Bone marrow aspirate smear; single-cell crop — 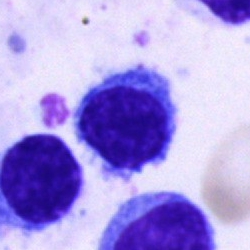 Q: What is the morphological classification of this cell?
A: A lymphocyte.